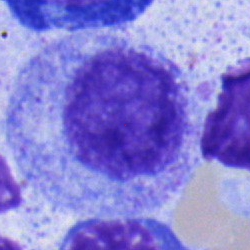 Cell type: myelocyte.